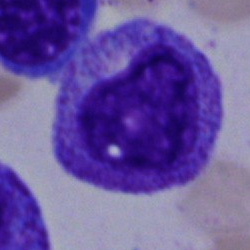 Bone marrow aspirate smear, cell at the center — promyelocyte.